Bone marrow aspirate smear · May-Grünwald-Giemsa stain:
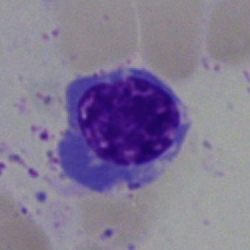
A nucleated red cell.